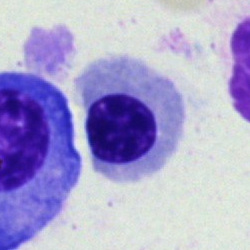
Cell at the center identified as a normoblast.